Bone marrow smear:
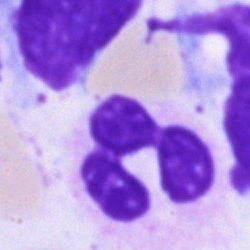
The cell type is neutrophil (segmented).